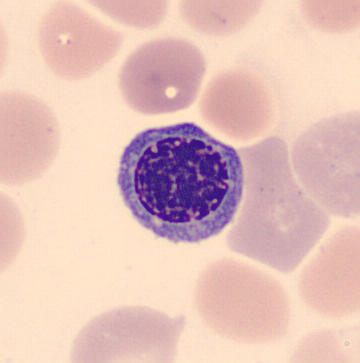 Peripheral blood film, cell at the center — nucleated red blood cell.